Bone marrow smear
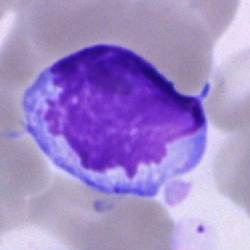

Unidentifiable cell.